250×250 px. Bone marrow aspirate smear — 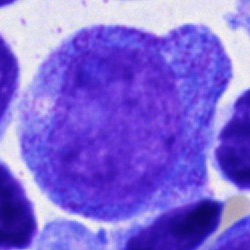Cell at the center identified as a promyelocyte.